Bone marrow smear; May-Grünwald-Giemsa/Pappenheim stain — 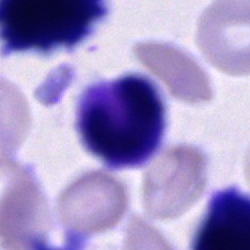
Morphological class — unidentifiable cell.